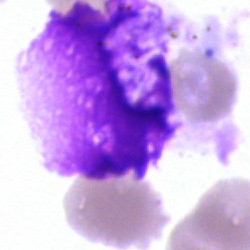Bone marrow aspirate smear, cell at the center — artefact.